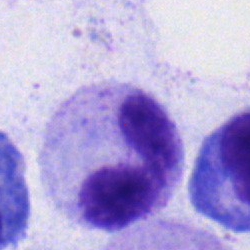Morphology consistent with a neutrophil (band).